Bone marrow aspirate smear — 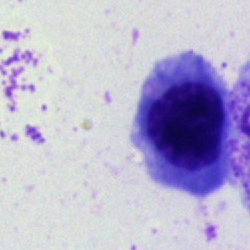
The cell shown is an erythroblast.